250×250 px. Bone marrow smear:
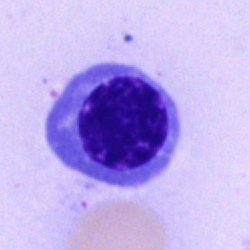 Cell — normoblast.